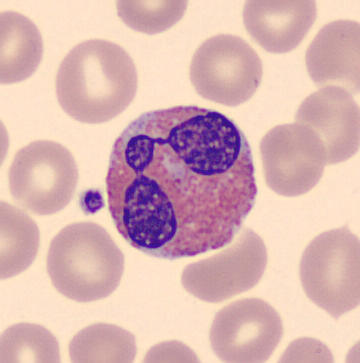 Peripheral blood film. Morphology → eosinophil.